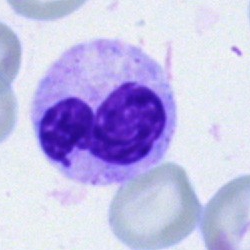

Cell type — polymorphonuclear neutrophil.